40× objective, oil immersion; bone marrow smear; cell of interest centered in the field
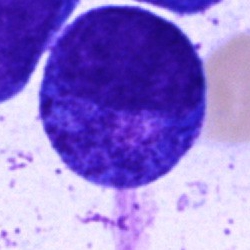 Cell type = promyelocyte.